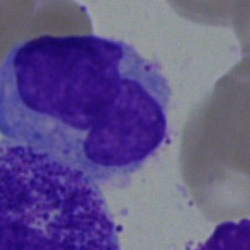

The classification is monocyte.